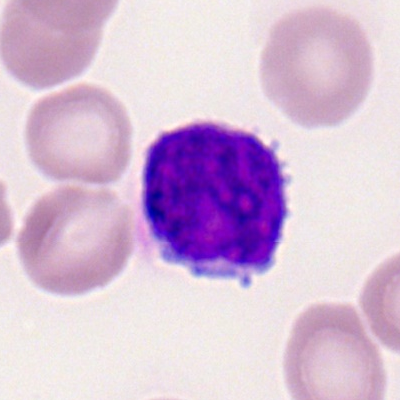

Morphology consistent with a typical lymphocyte.